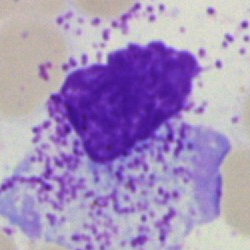

Cell = artifact.